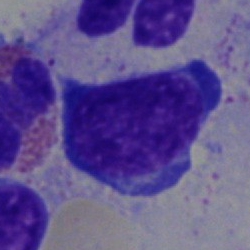 The cell shown is a lymphocyte.